Single-cell crop. Pappenheim-stained. Bone marrow aspirate smear — 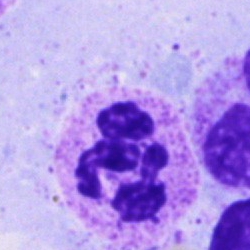

Morphological class = polymorphonuclear neutrophil.